Single-cell crop · peripheral blood film: 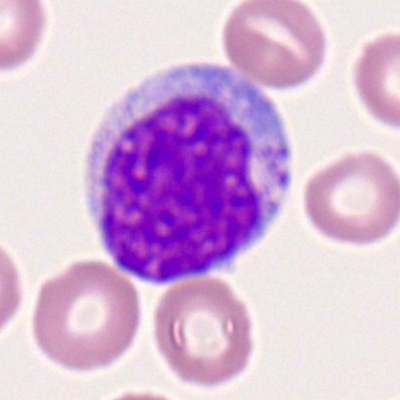Showing a monocyte.